Bone marrow smear
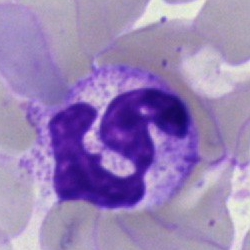 Specimen: bone marrow smear.
Classification: neutrophil (segmented).
Lineage: myeloid.